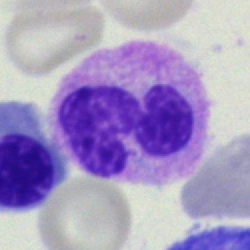
The cell is segmented neutrophil.